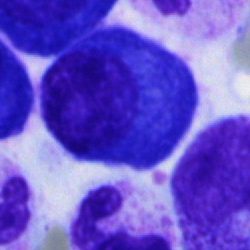 Impression → plasma cell.